Bone marrow smear:
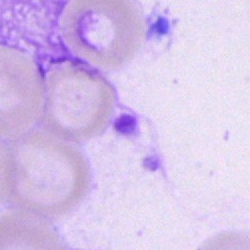

Morphology consistent with an artifact.